Peripheral blood film:
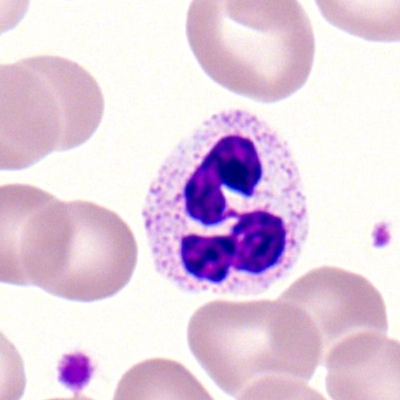{"cell_type": "segmented neutrophil", "lineage": "myeloid"}